Bone marrow aspirate smear
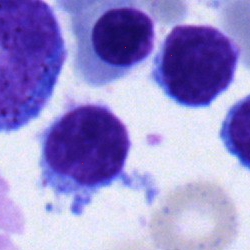The cell is normoblast.